Bone marrow aspirate smear; image size 250×250: 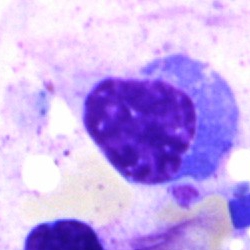

Classification — erythroblast.